Bone marrow smear.
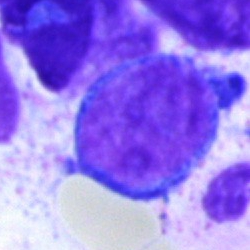{"cell_type": "proerythroblast", "lineage": "erythroid"}